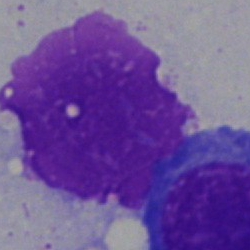Morphological class = artefact.